Peripheral blood film; image size 400×400 — 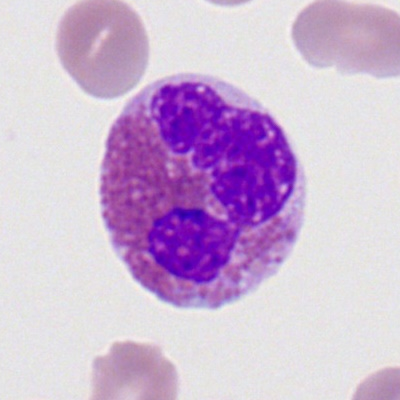
The cell is eosinophil.